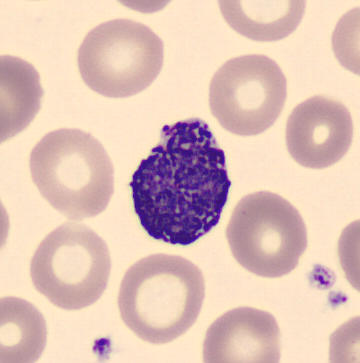

Cell = basophilic granulocyte.